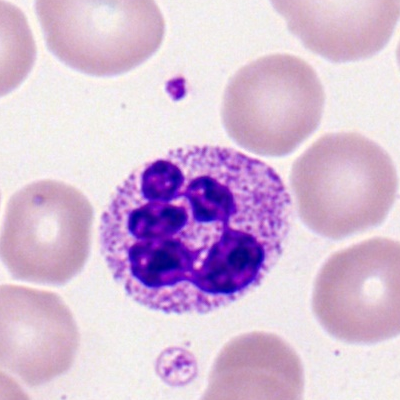 Classification: neutrophil (segmented).